Bone marrow aspirate smear; 250 by 250 pixels:
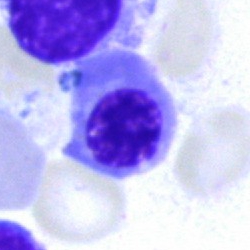Cell = normoblast.